Bone marrow smear. MGG-stained.
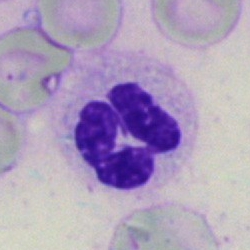 Specimen: bone marrow aspirate smear.
Cell: neutrophil (segmented).